Peripheral blood film; Romanowsky stain
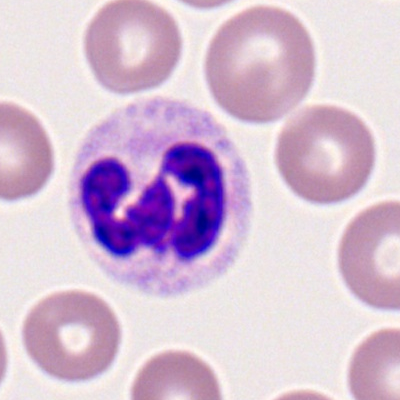 Q: What is the morphological classification of this cell?
A: It is a segmented neutrophil.